Image size 250×250 · bone marrow aspirate smear: 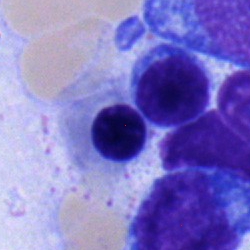

Q: Which cell type is shown here?
A: It is an erythroblast.